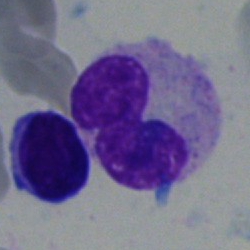

Morphology consistent with a neutrophil (segmented).